May-Grünwald-Giemsa-stained. Peripheral blood smear:
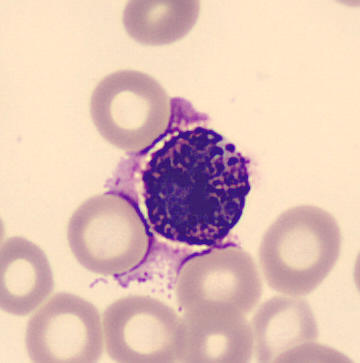Cell: basophilic granulocyte.